Bone marrow aspirate smear.
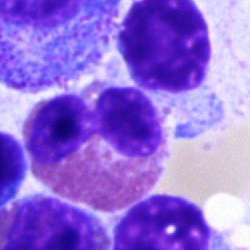
Classification = eosinophilic granulocyte.